Bone marrow smear — 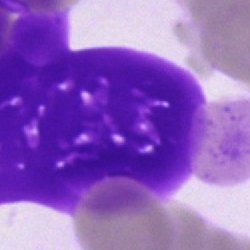 This is an artefact.